Peripheral blood film. 100× oil immersion — 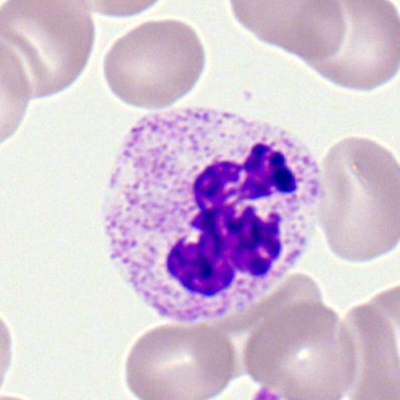Specimen: peripheral blood film.
Cell: neutrophil (segmented).
Lineage: myeloid.